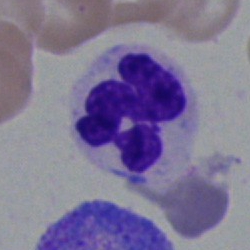Impression → segmented neutrophil.